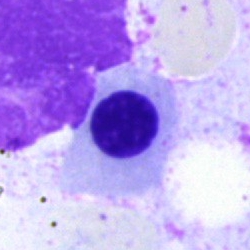
The cell is erythroblast.